Bone marrow smear: 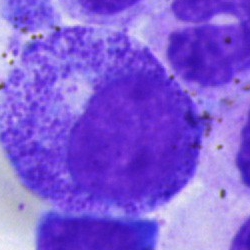 Q: What is shown here?
A: Myelocyte.